Bone marrow smear. MGG-stained:
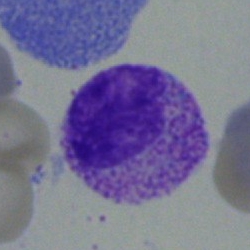
Q: Which cell type is shown here?
A: Myelocyte.